MGG-stained · brightfield microscopy, 40× oil immersion · bone marrow aspirate smear:
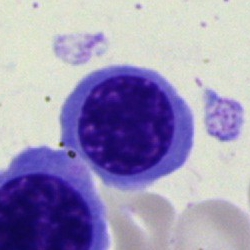The morphological class is nucleated red cell.